Single-cell crop. 400 by 400 pixels. Peripheral blood smear — 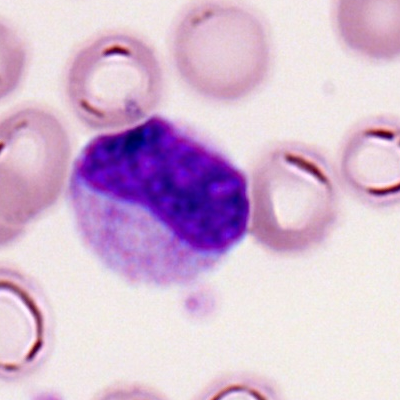Morphology — metamyelocyte.